Brightfield microscopy, 40× oil immersion · single-cell crop · bone marrow smear:
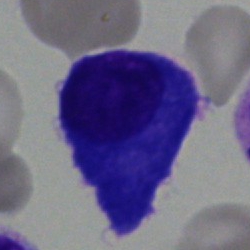
The classification is plasma cell.